Bone marrow smear.
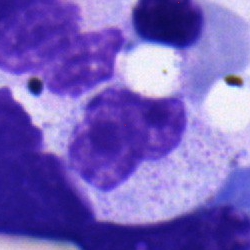{"cell_type": "metamyelocyte", "lineage": "myeloid"}